Cropped around one cell; 40× oil immersion; bone marrow aspirate smear.
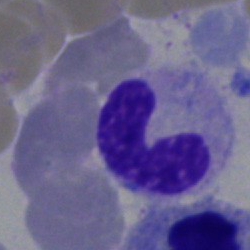
A neutrophil (band).